Peripheral blood smear. 100× oil immersion, 14.14 px/µm:
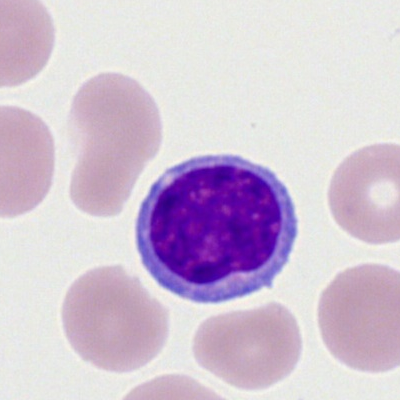
Cell at the center identified as a typical lymphocyte.